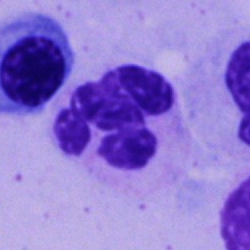 This is a segmented neutrophil.